Cell of interest centered in the field. Peripheral blood smear. CellaVision DM96 digital cell image: 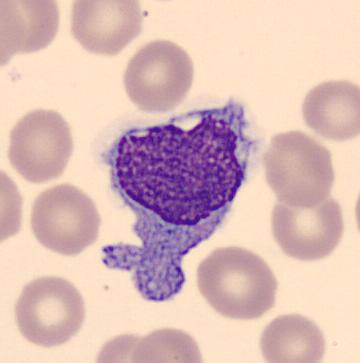
Cell type — monocyte.